Bone marrow aspirate smear · 250 by 250 pixels.
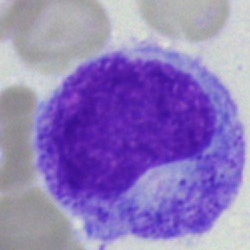 Q: What is the morphological classification of this cell?
A: A progranulocyte.